Bone marrow aspirate smear:
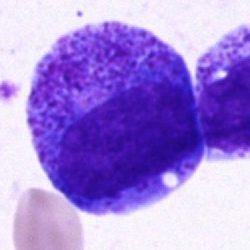 {"cell_type": "progranulocyte", "lineage": "myeloid"}